250×250 px · bone marrow smear · 40× oil immersion — 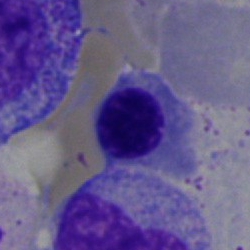 Cell type: erythroblast.